Bone marrow aspirate smear · Pappenheim-stained — 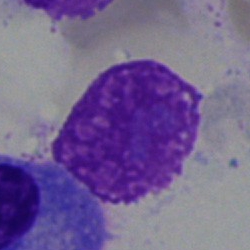Artifact.